250 by 250 pixels · bone marrow aspirate smear · brightfield, 40× oil-immersion objective: 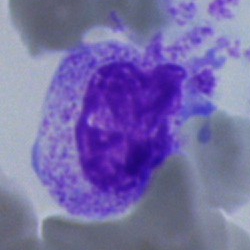 Cell: myelocyte.